Brightfield microscopy, 40× oil immersion. Image size 250×250. Bone marrow smear
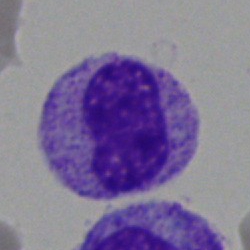

Q: What is the morphological classification of this cell?
A: This is a band neutrophil.